Bone marrow smear: 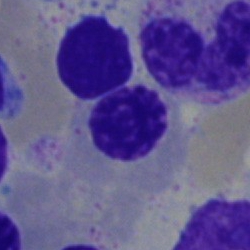

The cell is nucleated red cell.